Image size 250×250. Bone marrow smear. Single-cell crop: 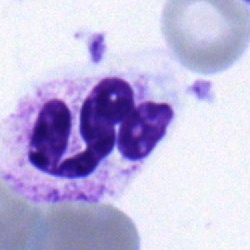Q: What is the morphological classification of this cell?
A: Neutrophil (segmented).